Bone marrow aspirate smear — 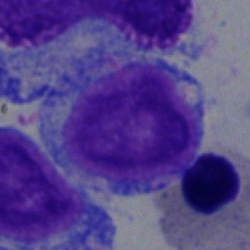

Cell at the center identified as a blast.